May-Grünwald-Giemsa stain. Cropped around one cell. Bone marrow smear — 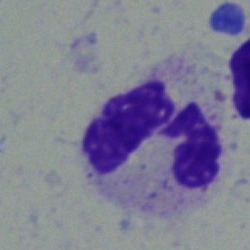
Morphological class — neutrophil (segmented).